Bone marrow aspirate smear — 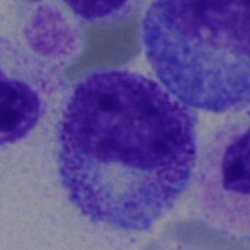 Showing a promyelocyte.